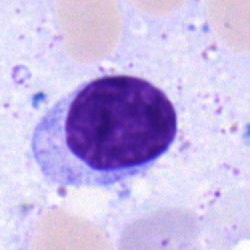
Q: What cell is this?
A: It is a lymphocyte.